Bone marrow smear
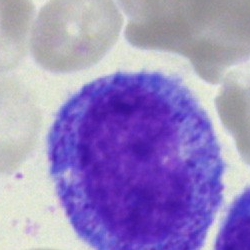 The cell is promyelocyte.